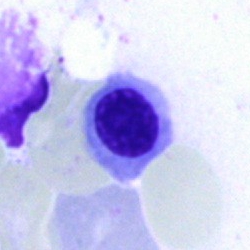

Morphology consistent with a nucleated red blood cell.